Bone marrow smear — 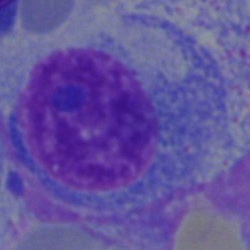

Morphological class = plasma cell.